250×250 px; bone marrow aspirate smear
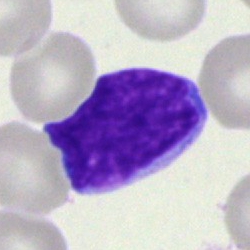
A blast.